Cell of interest centered in the field. Bone marrow aspirate smear — 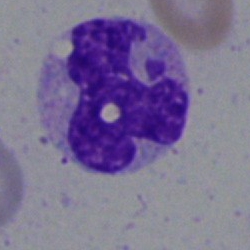 Specimen: bone marrow smear.
Classification: neutrophil (segmented).
Lineage: myeloid.